Bone marrow smear — 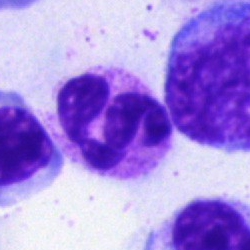Showing a polymorphonuclear neutrophil.